Bone marrow aspirate smear · 40× objective, oil immersion · image size 250×250
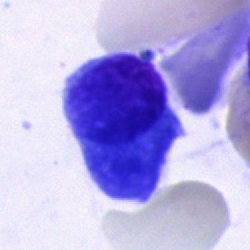 Cell at the center identified as a plasmacyte.